Bone marrow smear
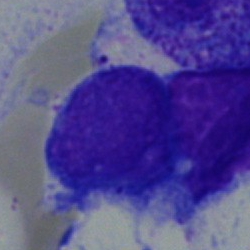 Q: What is the morphological classification of this cell?
A: This is a blast.